Bone marrow aspirate smear: 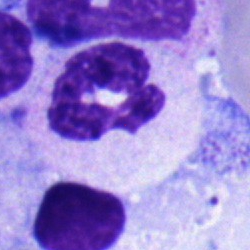 Cell = segmented neutrophil.